Brightfield microscopy, 40× oil immersion. Bone marrow aspirate smear
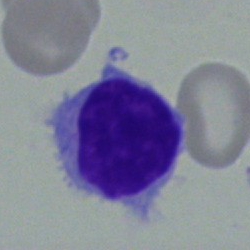Cell type: lymphocyte.